Cell of interest centered in the field. Peripheral blood film
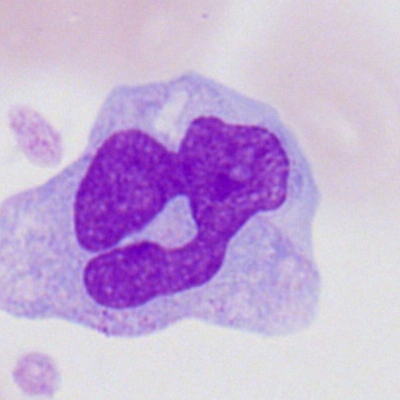 Specimen: peripheral blood smear.
Classification: monocyte.
Lineage: myeloid.